Bone marrow smear; brightfield microscopy, 40× oil immersion — 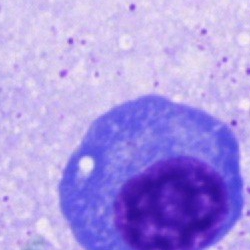Classification = plasmacyte.